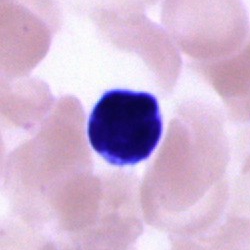
Q: What is the morphological classification of this cell?
A: This is a lymphocyte.